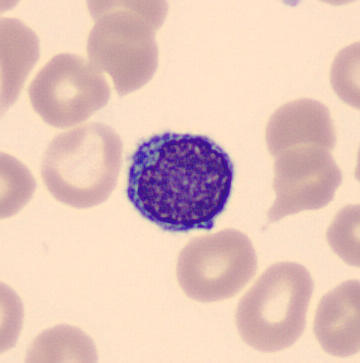
Preparation: Peripheral blood film.
Cell — lymphocyte.